Peripheral blood smear:
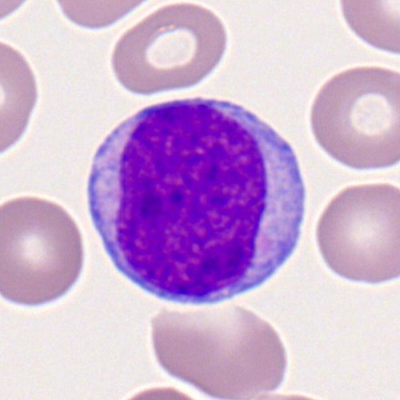 The cell type is myeloblast.